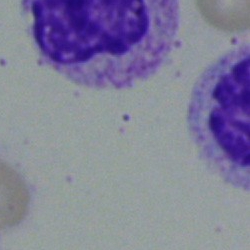Q: Which cell type is shown here?
A: A myelocyte.